Bone marrow smear · cropped around one cell.
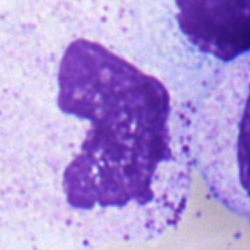

Neutrophil (band).